Bone marrow smear: 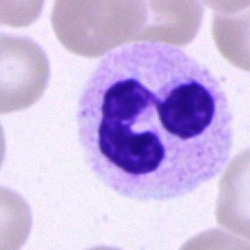Morphology consistent with a neutrophil (segmented).